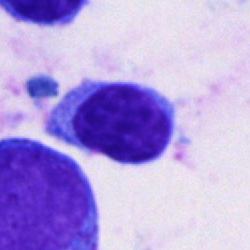 Q: What is shown here?
A: This is a lymphocyte.